Bone marrow smear. Single-cell crop: 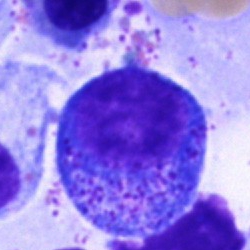
The cell shown is a progranulocyte.